Peripheral blood smear:
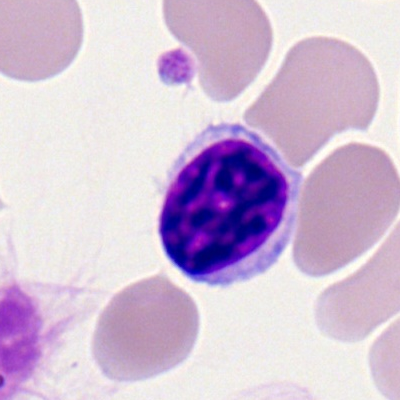Showing a typical lymphocyte.